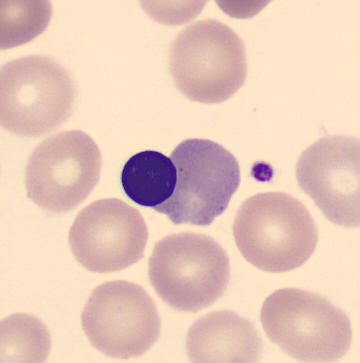

Impression → nucleated red blood cell.